Field centered on one cell. Bone marrow aspirate smear. MGG-stained.
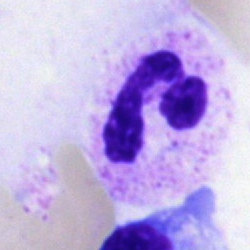

Specimen: bone marrow smear.
Morphological class: polymorphonuclear neutrophil.
Lineage: myeloid.